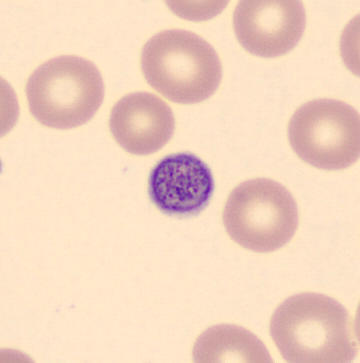Morphological class = thrombocyte.